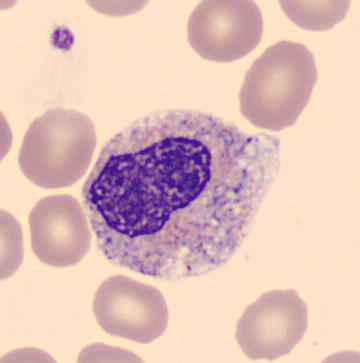 This is a metamyelocyte.

Acquisition: Peripheral blood smear.